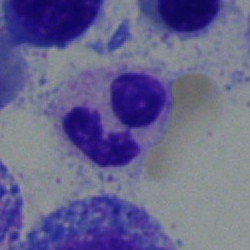 Morphological class — neutrophil (segmented).